Pappenheim-stained. Bone marrow smear — 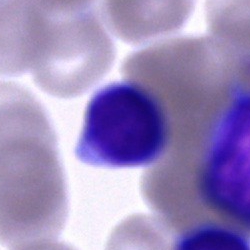Q: What cell is this?
A: Lymphocyte.